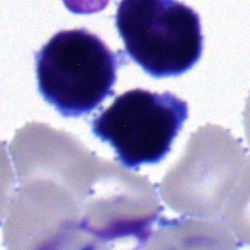 Q: What is the morphological classification of this cell?
A: It is a lymphocyte.